Peripheral blood smear
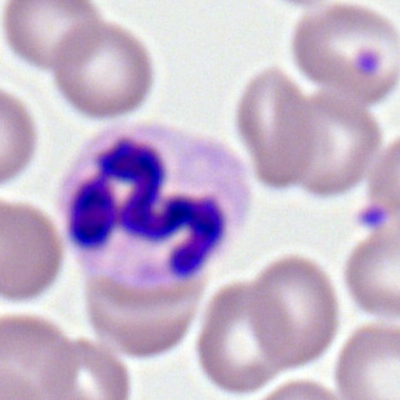
Cell type = polymorphonuclear neutrophil.